Bone marrow smear — 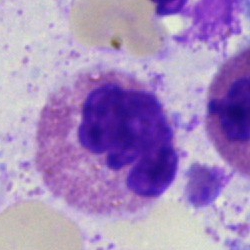Morphological class — eosinophilic granulocyte.